360×363; peripheral blood film: 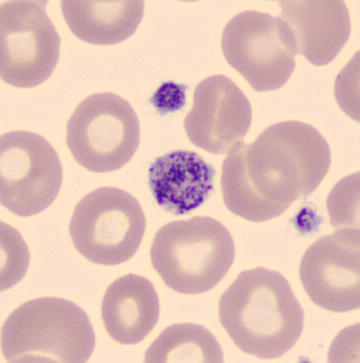 Q: What is this?
A: This is a thrombocyte.